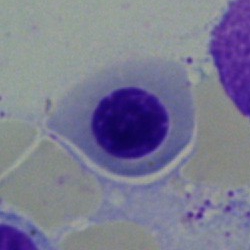

Specimen: bone marrow aspirate smear.
Classification: erythroblast.